Bone marrow smear — 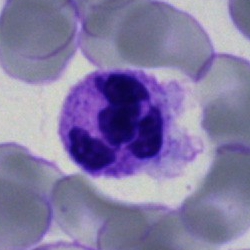 Classification: neutrophil (segmented).